Bone marrow smear:
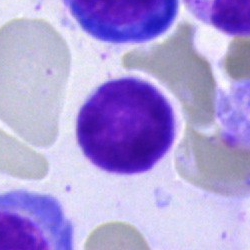
Morphological class — lymphocyte.